Bone marrow aspirate smear.
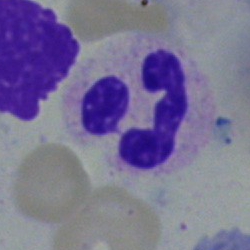
Q: What cell is this?
A: Neutrophil (segmented).